Bone marrow smear
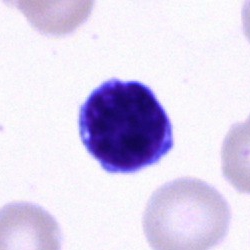
A lymphocyte.